Bone marrow aspirate smear
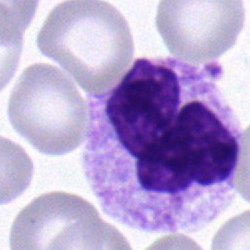
Impression — segmented neutrophil.